Bone marrow smear:
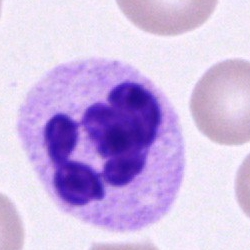 Morphological class: polymorphonuclear neutrophil.